Bone marrow aspirate smear. Single-cell crop. 40× oil immersion — 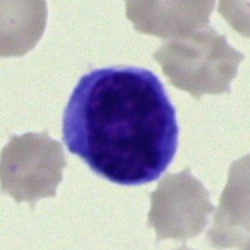

Impression → unidentifiable cell.